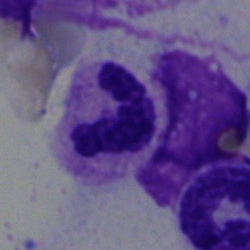The cell shown is a segmented neutrophil.